250 by 250 pixels · bone marrow aspirate smear · Pappenheim-stained.
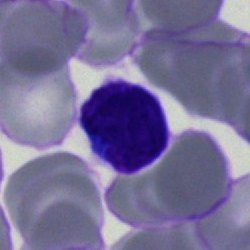This is a lymphocyte.